Bone marrow smear:
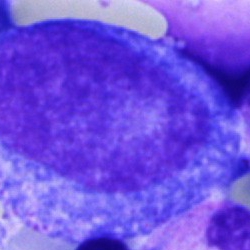

The cell shown is a promyelocyte.